May-Grünwald-Giemsa/Pappenheim stain; bone marrow aspirate smear.
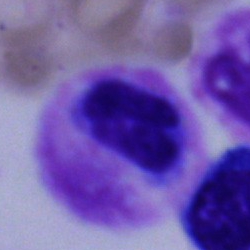
Specimen: bone marrow aspirate smear.
Cell: artifact.